Peripheral blood smear.
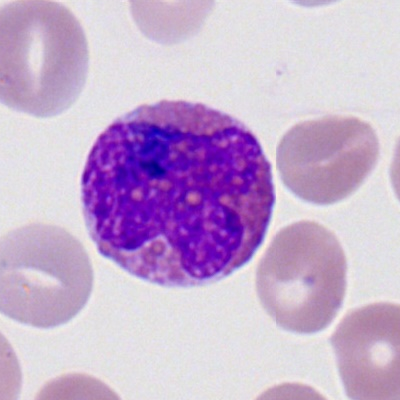Specimen: peripheral blood smear.
Cell: eosinophil.